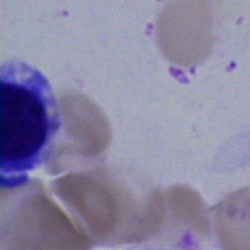

Bone marrow aspirate smear, cell at the center — artefact.